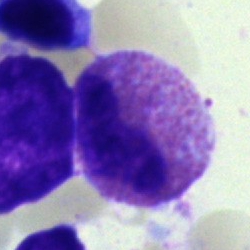

Classification: eosinophilic granulocyte.